Bone marrow smear — 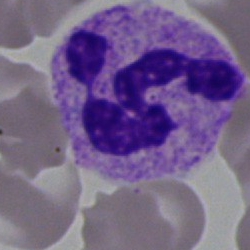 Specimen: bone marrow aspirate smear.
Cell: neutrophil (segmented).
Lineage: myeloid.